Bone marrow smear: 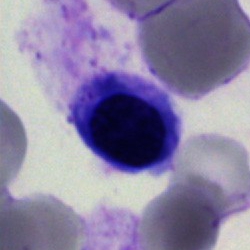 Classification = normoblast.